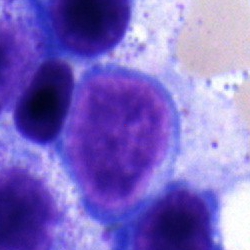Proerythroblast.